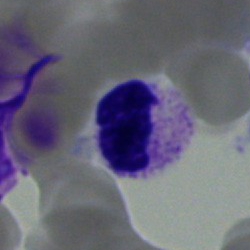
Morphological class — neutrophil (segmented).